Cell of interest centered in the field · bone marrow aspirate smear · 250×250
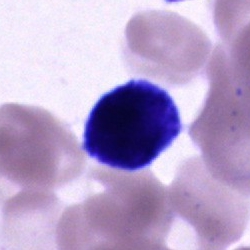

Morphology consistent with an unidentifiable cell.